MGG stain; peripheral blood smear.
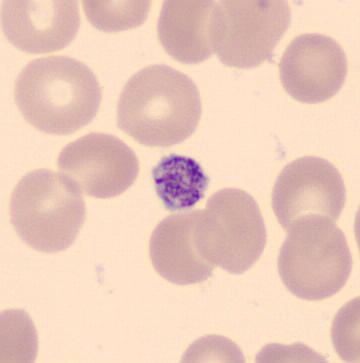 Impression → platelet (thrombocyte).